Pappenheim-stained. Brightfield microscopy, 40× oil immersion. Bone marrow aspirate smear
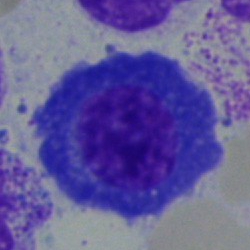 Q: Which cell type is shown here?
A: This is a plasma cell.